250×250 px. Pappenheim-stained. Bone marrow aspirate smear.
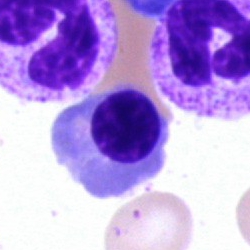Q: Which cell type is shown here?
A: Nucleated red blood cell.